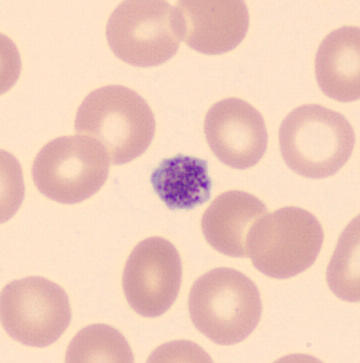
Classification — thrombocyte.